Bone marrow smear · brightfield, 40× oil-immersion objective · 250 by 250 pixels:
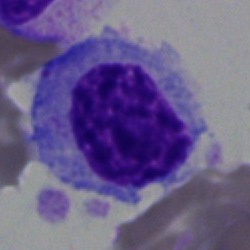 Cell = hairy cell.